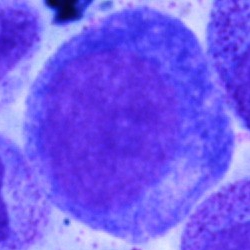Specimen: bone marrow aspirate smear.
Classification: promyelocyte.